Bone marrow aspirate smear; 40× oil immersion; image size 250×250:
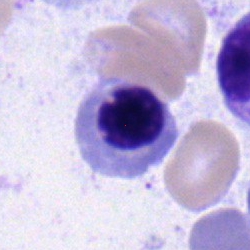 Morphology — normoblast.